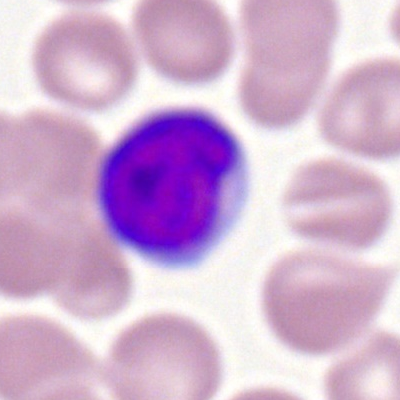
Q: What cell is this?
A: This is a lymphocyte.